Bone marrow smear:
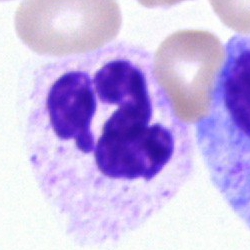
{"cell_type": "polymorphonuclear neutrophil"}